Bone marrow smear: 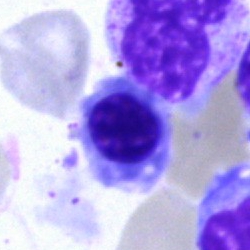

Cell — nucleated red cell.